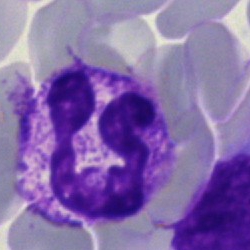 Morphology → segmented neutrophil.